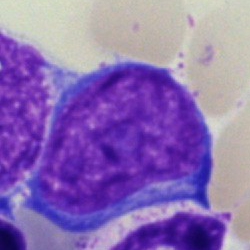 Morphology → pronormoblast.